Bone marrow aspirate smear.
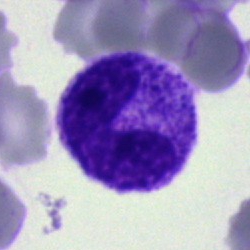
Band neutrophil.